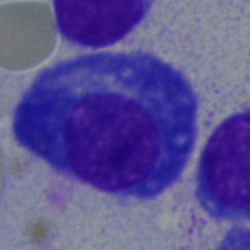 This is a plasmacyte.